MGG-stained; bone marrow smear.
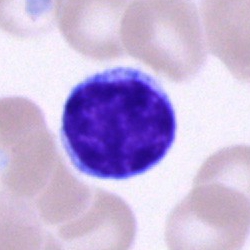
Specimen: bone marrow aspirate smear.
Morphological class: lymphocyte.